Bone marrow aspirate smear:
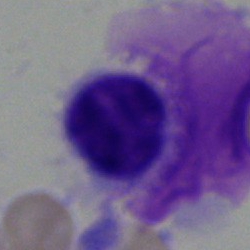 Specimen: bone marrow smear.
Morphological class: hairy cell.
Lineage: lymphoid.